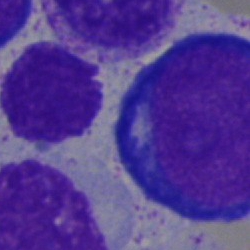{"cell_type": "proerythroblast", "lineage": "erythroid"}